Bone marrow aspirate smear: 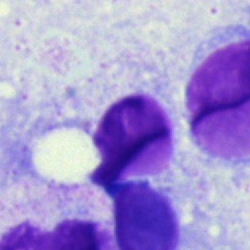
The classification is artefact.